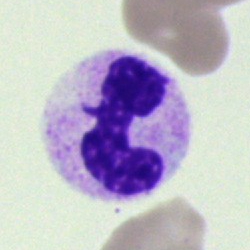

Bone marrow smear showing a band neutrophil.